Bone marrow smear. Field centered on one cell.
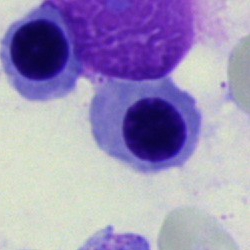The cell is nucleated red blood cell.